Bone marrow aspirate smear; 250×250 px; cell of interest centered in the field: 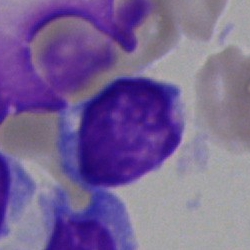
A lymphocyte.